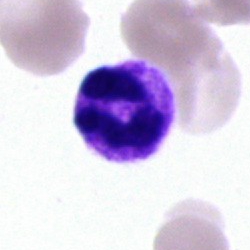
Impression — segmented neutrophil.